Peripheral blood smear · cell of interest centered in the field:
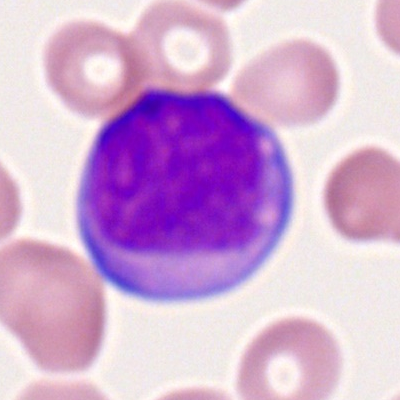

Q: Identify the cell.
A: It is a myeloblast.